Bone marrow aspirate smear.
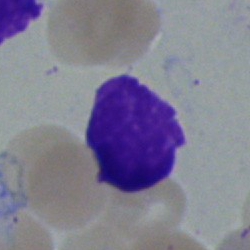
Morphology consistent with an artefact.